Brightfield microscopy, 40× oil immersion · bone marrow smear
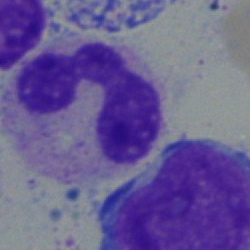The cell shown is a neutrophil (segmented).